Bone marrow aspirate smear.
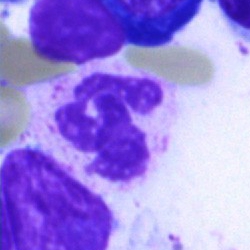

A neutrophil (segmented).